Brightfield, 40× oil-immersion objective · bone marrow smear:
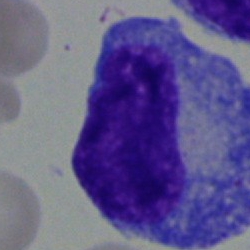
Cell at the center identified as a progranulocyte.